Bone marrow smear.
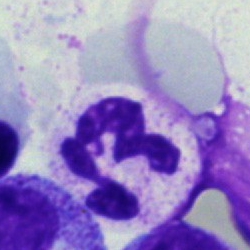 Showing a polymorphonuclear neutrophil.